Bone marrow aspirate smear · May-Grünwald-Giemsa stain · brightfield, 40× oil-immersion objective
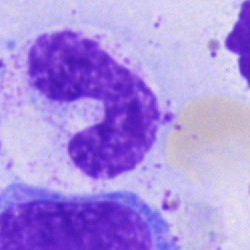Morphological class = neutrophil (band).